Single-cell crop · bone marrow smear · 250 by 250 pixels — 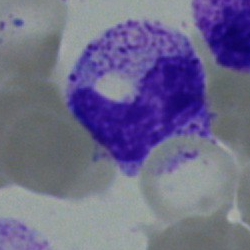A stab cell.